250 by 250 pixels; brightfield, 40× oil-immersion objective; bone marrow smear
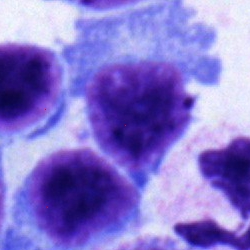
Cell at the center identified as a plasmacyte.